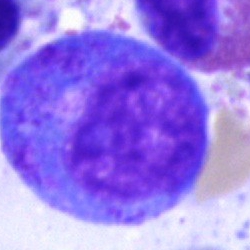

Q: What cell is this?
A: A progranulocyte.